Bone marrow smear: 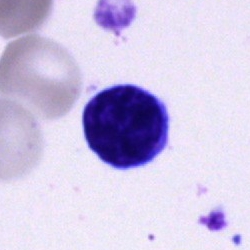 Specimen: bone marrow aspirate smear.
Morphological class: lymphocyte.
Lineage: lymphoid.